Cell of interest centered in the field; bone marrow smear:
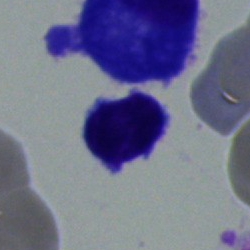Specimen: bone marrow smear.
Morphological class: lymphocyte.
Lineage: lymphoid.